Bone marrow aspirate smear:
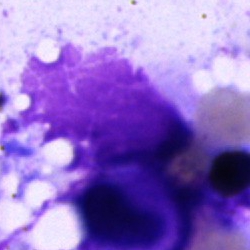

The cell shown is an artifact.